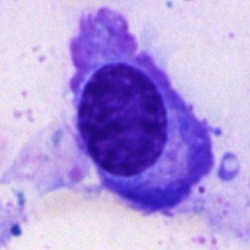 A plasmacyte.